Bone marrow aspirate smear.
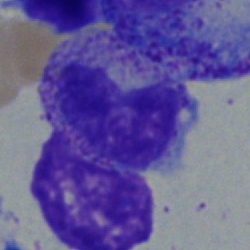

Q: What is the morphological classification of this cell?
A: Metamyelocyte.